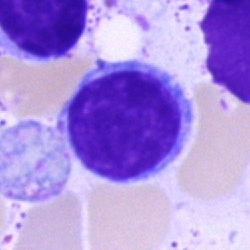 A lymphocyte.